Bone marrow aspirate smear
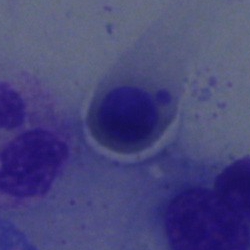 Specimen: bone marrow smear.
Classification: nucleated red blood cell.